Image size 250×250 · bone marrow smear · cropped around one cell:
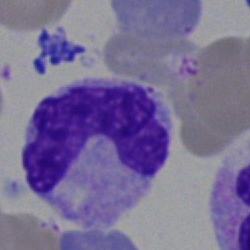Showing a band-form neutrophil.